Bone marrow aspirate smear: 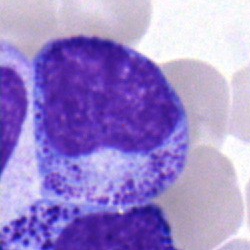
This is a myelocyte.